May-Grünwald-Giemsa stain; 250×250 px; bone marrow aspirate smear — 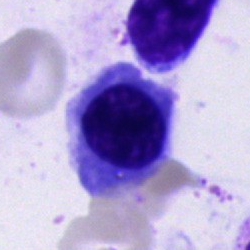The cell type is nucleated red cell.